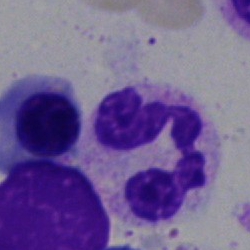Impression → neutrophil (segmented).